250×250 · cell of interest centered in the field · bone marrow aspirate smear.
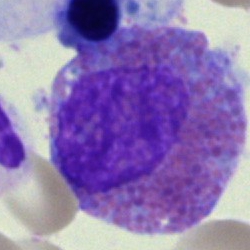
The cell shown is an eosinophil.